Bone marrow smear.
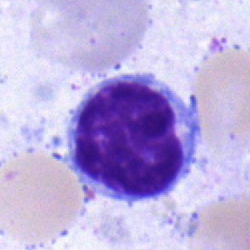

Morphology → lymphocyte.